Bone marrow smear; single-cell crop.
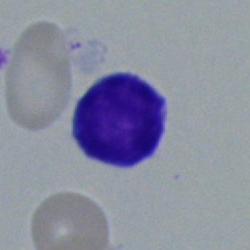 Morphology consistent with a lymphocyte.